Bone marrow aspirate smear:
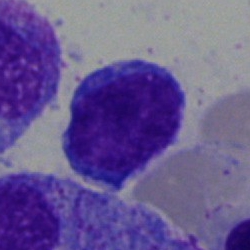
Lymphocyte.